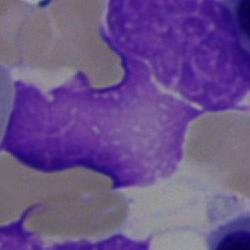 Q: What is shown here?
A: Artefact.